Bone marrow smear; 40× oil immersion; 250 by 250 pixels.
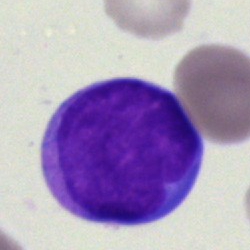Cell type — blast.